Bone marrow aspirate smear: 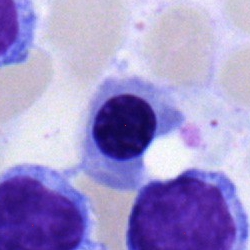 Specimen: bone marrow aspirate smear.
Cell: normoblast.
Lineage: erythroid.